Bone marrow aspirate smear — 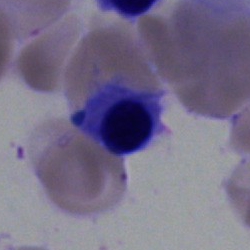 Nucleated red cell.